Bone marrow aspirate smear; Pappenheim-stained — 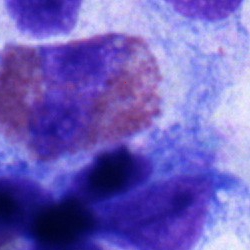Q: What is the morphological classification of this cell?
A: It is an eosinophilic granulocyte.